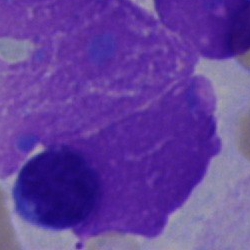 Cell type — artifact.